Pappenheim-stained · bone marrow smear · 250×250 px:
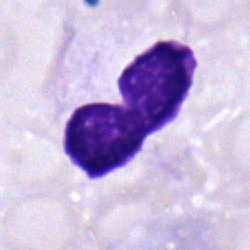
Cell at the center identified as a neutrophil (segmented).